MGG-stained. 250 by 250 pixels. Bone marrow smear — 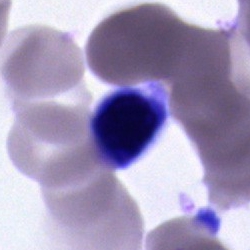Morphological class = unidentifiable cell.